Image size 250×250 · bone marrow aspirate smear · brightfield, 40× oil-immersion objective.
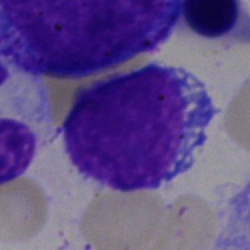
Specimen: bone marrow smear.
Morphological class: lymphocyte.